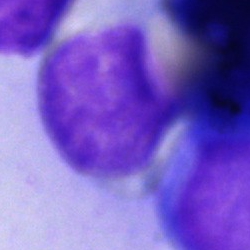 Morphology → unidentifiable cell.